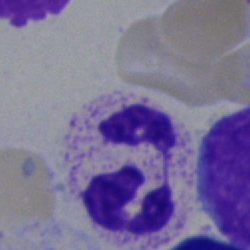Showing a polymorphonuclear neutrophil.